Bone marrow smear
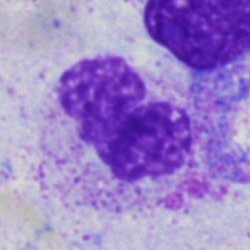Cell — band neutrophil.